Bone marrow smear. 40× oil immersion
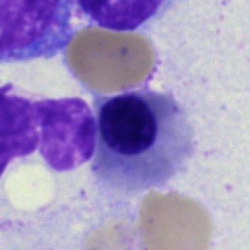
Impression — nucleated red blood cell.